Bone marrow aspirate smear; single-cell crop
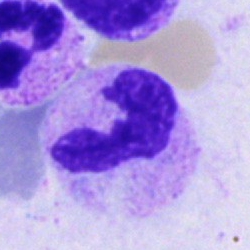
Cell at the center identified as a segmented neutrophil.